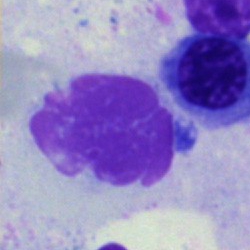

Cell type = artefact.